Bone marrow smear; brightfield microscopy, 40× oil immersion; field centered on one cell: 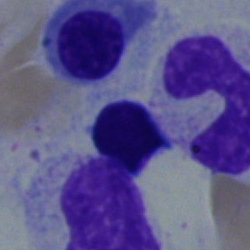 Cell at the center identified as a band neutrophil.